Cropped around one cell; MGG-stained; bone marrow aspirate smear — 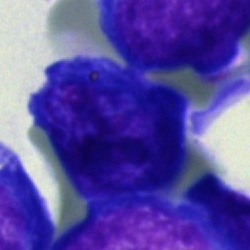 The cell type is blast.